Cell of interest centered in the field. Bone marrow smear.
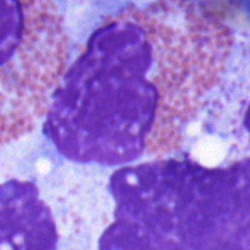
This is an eosinophilic granulocyte.